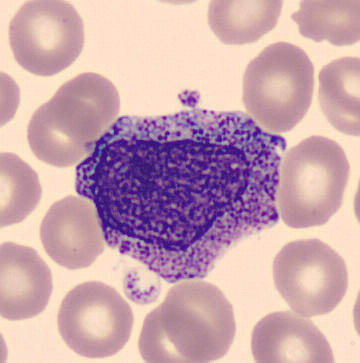

Acquisition: MGG-stained; peripheral blood film.

Classification — progranulocyte.